250 by 250 pixels · bone marrow aspirate smear · May-Grünwald-Giemsa stain.
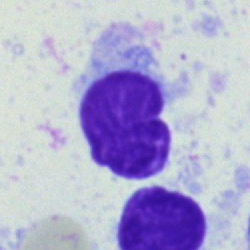A lymphocyte.